Bone marrow aspirate smear.
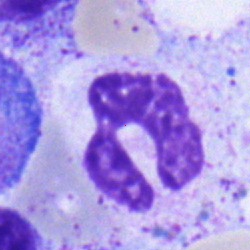 This is a neutrophil (band).